Bone marrow smear: 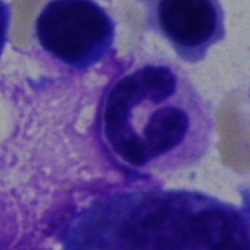
This is a neutrophil (segmented).